Pappenheim-stained. Bone marrow aspirate smear. Field centered on one cell — 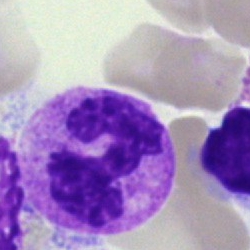
Impression → segmented neutrophil.